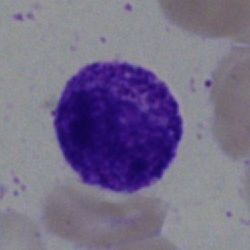
Cell at the center identified as a metamyelocyte.